Bone marrow smear: 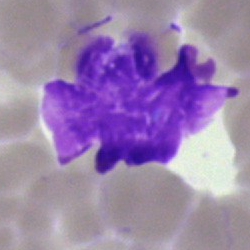

{"cell_type": "lymphocyte", "lineage": "lymphoid"}